Cell of interest centered in the field · bone marrow smear · MGG-stained
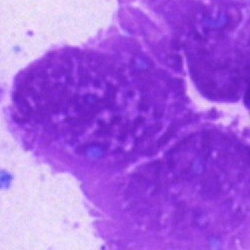
Classification = artefact.